Bone marrow aspirate smear · May-Grünwald-Giemsa stain
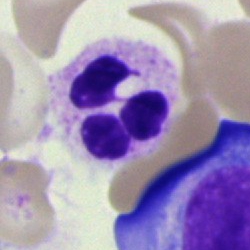Specimen: bone marrow smear.
Cell type: polymorphonuclear neutrophil.